Field centered on one cell. Bone marrow aspirate smear. Brightfield, 40× oil-immersion objective:
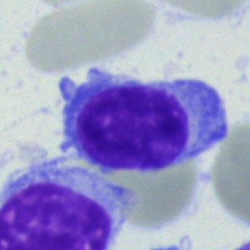
Impression — lymphocyte.